Bone marrow aspirate smear; cell of interest centered in the field.
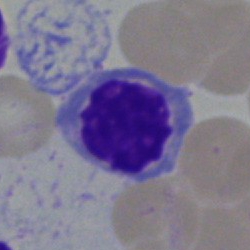
Cell type: erythroblast.